Bone marrow smear — 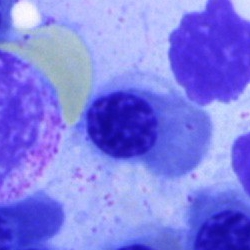

Q: Which cell type is shown here?
A: A nucleated red cell.